Bone marrow aspirate smear.
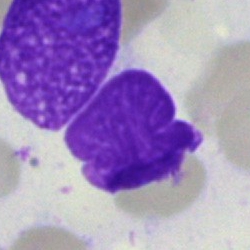 Morphology — artifact.